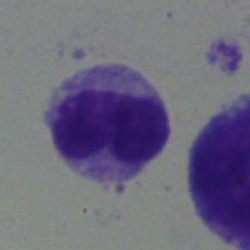 Impression — metamyelocyte.